Bone marrow smear: 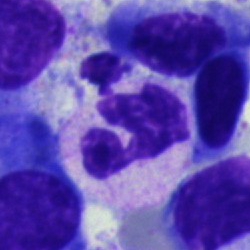
Cell: polymorphonuclear neutrophil.